Bone marrow aspirate smear · 250 by 250 pixels · May-Grünwald-Giemsa/Pappenheim stain
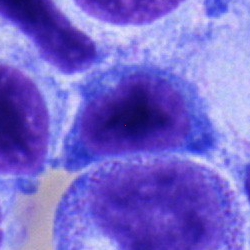 Cell at the center identified as a lymphocyte.